250 by 250 pixels; bone marrow smear; field centered on one cell: 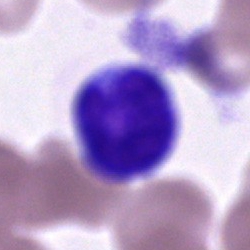

Morphological class = neutrophil (segmented).